Bone marrow aspirate smear. MGG-stained.
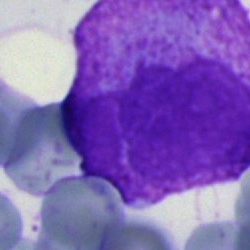Blast.